MGG-stained · bone marrow smear: 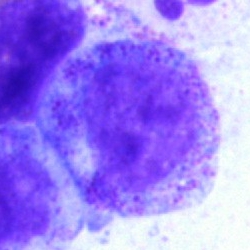

Showing a myelocyte.